Bone marrow aspirate smear; cropped around one cell: 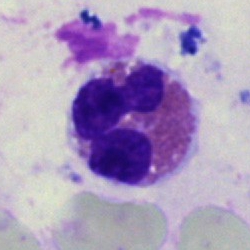 Cell type = eosinophil.